Romanowsky stain; peripheral blood film
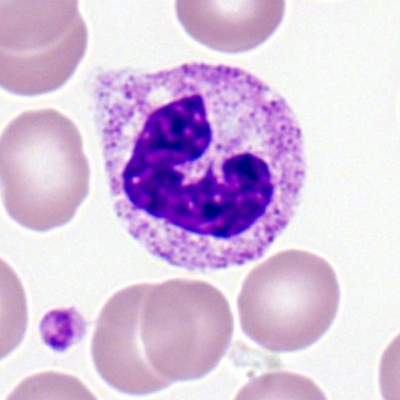Cell type — polymorphonuclear neutrophil.